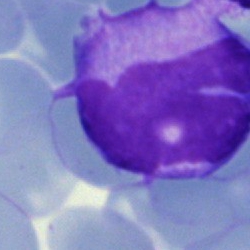Q: What is shown here?
A: This is an artefact.